May-Grünwald-Giemsa/Pappenheim stain. Bone marrow smear
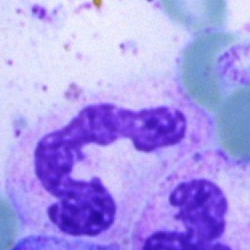
Morphology — segmented neutrophil.